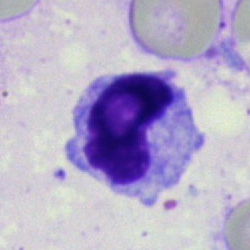 Specimen: bone marrow smear.
Classification: artifact.